Cropped around one cell; bone marrow aspirate smear: 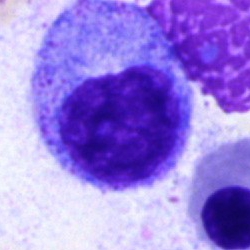
The cell shown is a promyelocyte.